Bone marrow smear
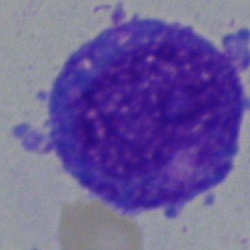The cell shown is a promyelocyte.